Bone marrow aspirate smear:
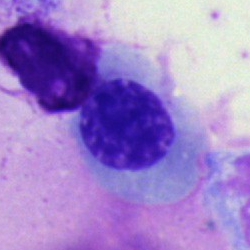

Specimen: bone marrow smear.
Cell type: normoblast.
Lineage: erythroid.